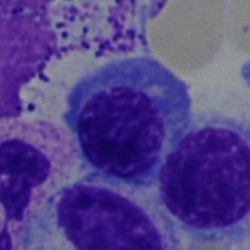A nucleated red blood cell.